Bone marrow smear; MGG-stained:
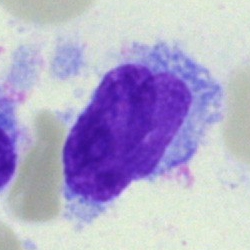

The classification is hairy cell.